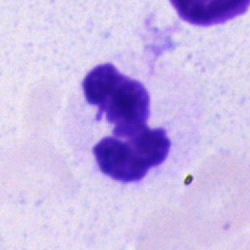Morphology → segmented neutrophil.